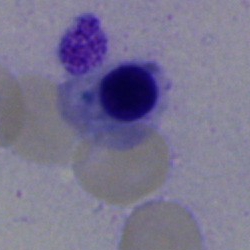 Single-cell crop from a bone marrow smear: nucleated red blood cell.